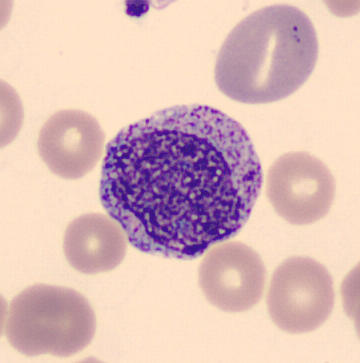Image: 360×363 · peripheral blood smear · MGG stain.

Impression — myelocyte.